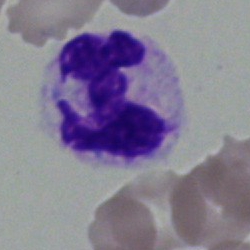

A neutrophil (segmented).